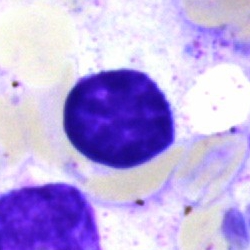The cell type is artifact.